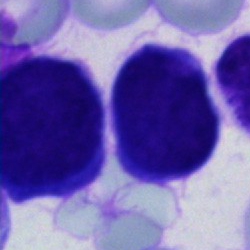 Q: What cell is this?
A: It is an unidentifiable cell.